Bone marrow aspirate smear · May-Grünwald-Giemsa stain — 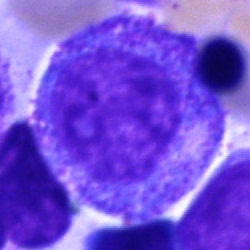Morphology consistent with a promyelocyte.